Bone marrow smear; brightfield, 40× oil-immersion objective; field centered on one cell
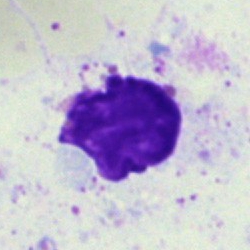
Q: What is shown here?
A: An artefact.